40× objective, oil immersion. Bone marrow aspirate smear
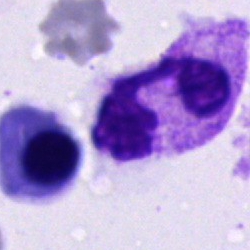

Q: Which cell type is shown here?
A: This is a segmented neutrophil.